250×250 px. Bone marrow smear: 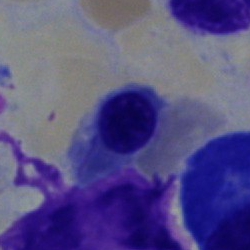Specimen: bone marrow smear.
Classification: nucleated red blood cell.
Lineage: erythroid.